Brightfield, 40× oil-immersion objective · bone marrow smear — 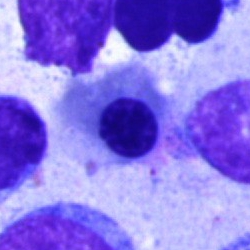

Morphology consistent with a nucleated red blood cell.